Bone marrow smear: 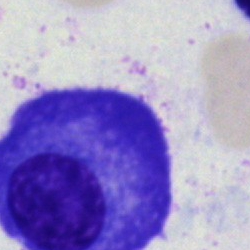 Morphology → plasmacyte.